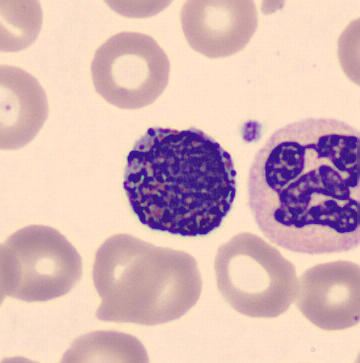
Image: Peripheral blood film. Automated cell imaging (CellaVision DM96).
Impression — basophil.